Cropped around one cell · 40× objective, oil immersion · bone marrow aspirate smear:
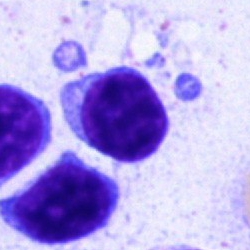

Specimen: bone marrow aspirate smear.
Cell type: lymphocyte.
Lineage: lymphoid.